Bone marrow smear; cropped around one cell
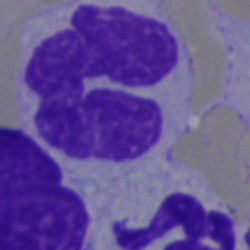
Specimen: bone marrow aspirate smear.
Classification: artifact.